Bone marrow aspirate smear:
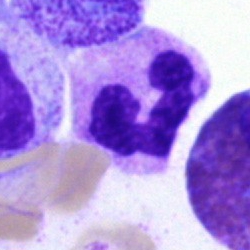 Cell at the center identified as a segmented neutrophil.